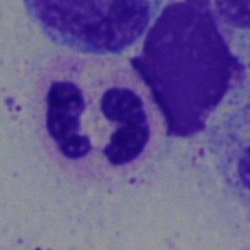

Bone marrow aspirate smear, cell at the center — segmented neutrophil.